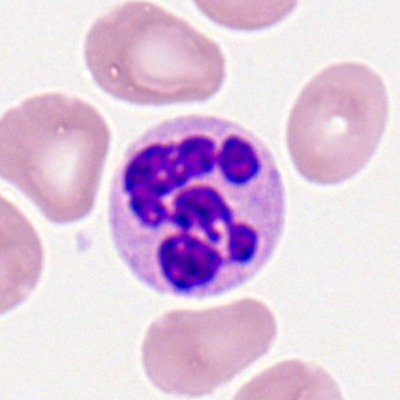
Q: What is the morphological classification of this cell?
A: It is a segmented neutrophil.